Single-cell crop · bone marrow aspirate smear · image size 250×250
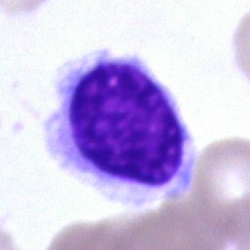
This is a hairy cell.